Bone marrow aspirate smear:
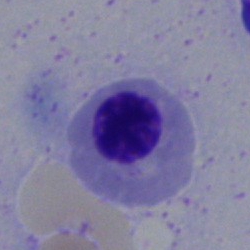 Q: What cell is this?
A: This is an erythroblast.